Cropped around one cell. Peripheral blood smear. M8 digital microscope (Precipoint), 100× oil immersion
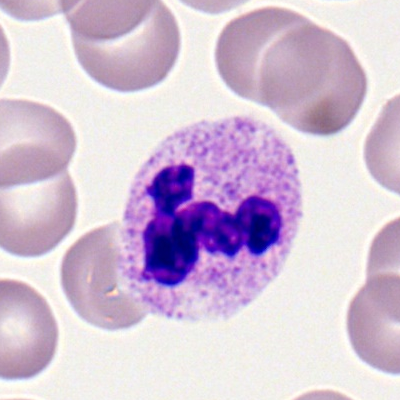 Q: Which cell type is shown here?
A: It is a neutrophil (segmented).